Bone marrow aspirate smear — 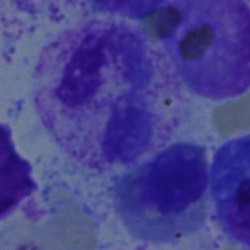

Q: What type of cell is this?
A: This is a polymorphonuclear neutrophil.